Field centered on one cell · bone marrow smear: 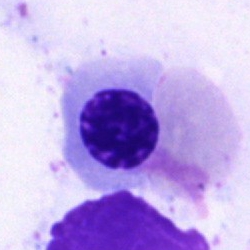{"cell_type": "erythroblast", "lineage": "erythroid"}